MGG-stained. Bone marrow smear.
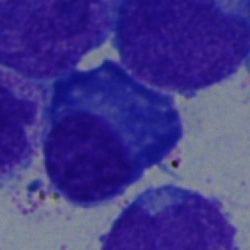Cell type — plasma cell.